Field centered on one cell. 250×250. Bone marrow aspirate smear — 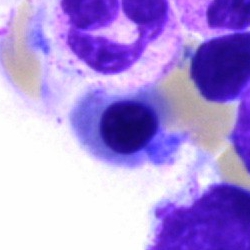 Impression — normoblast.